Bone marrow smear:
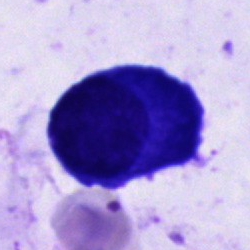
{"cell_type": "plasmacyte", "lineage": "lymphoid"}